Romanowsky stain. Cell of interest centered in the field. Peripheral blood film
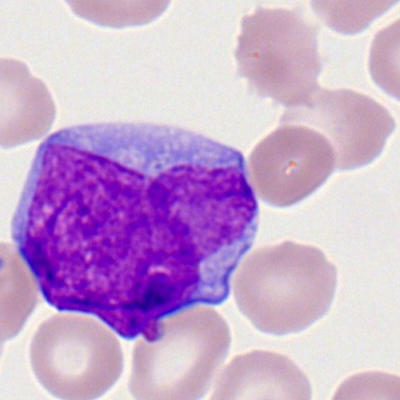

Myeloblast.